Bone marrow smear: 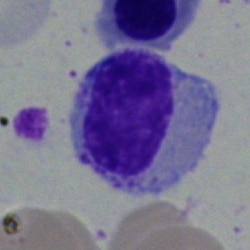
Morphological class = myelocyte.